Peripheral blood film
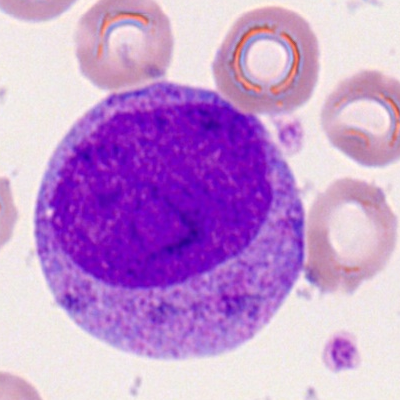Showing a progranulocyte.